40× objective, oil immersion; bone marrow aspirate smear:
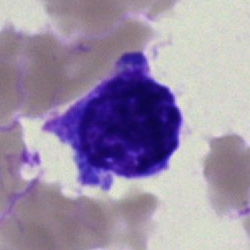

Q: What is the morphological classification of this cell?
A: Blast.